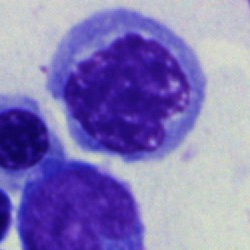

Impression — nucleated red cell.